Image size 400×400 · peripheral blood smear
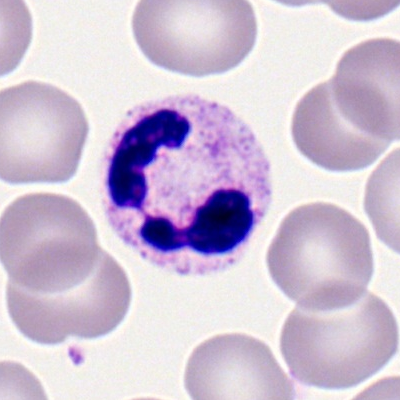

Classification — neutrophil (segmented).